Bone marrow smear. 40× objective, oil immersion.
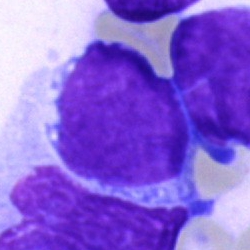
Cell type — blast cell.